Bone marrow smear — 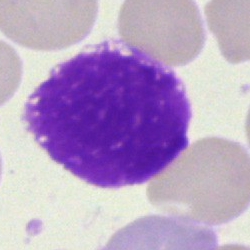

An artefact.